Bone marrow aspirate smear: 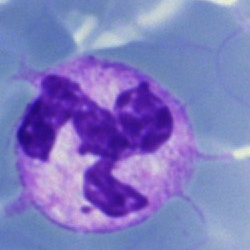 A segmented neutrophil.